Bone marrow smear:
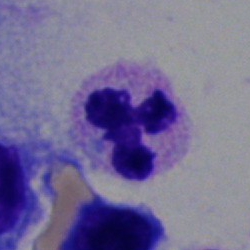 The cell shown is a polymorphonuclear neutrophil.